Peripheral blood smear — 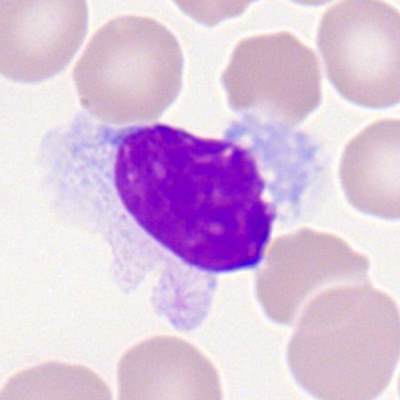
Cell type = typical lymphocyte.